Cropped around one cell; bone marrow smear; 250 by 250 pixels — 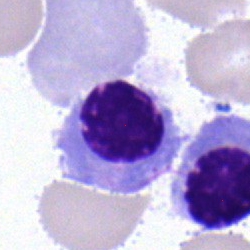

Impression — erythroblast.